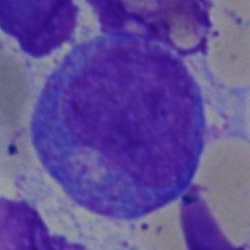

Specimen: bone marrow aspirate smear.
Classification: progranulocyte.